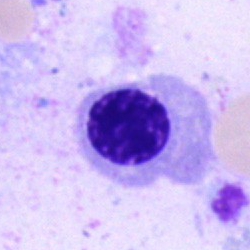

{"cell_type": "erythroblast"}